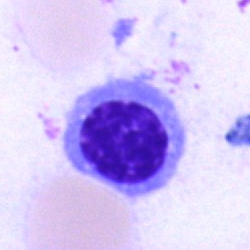Cell = nucleated red blood cell.